40× objective, oil immersion · bone marrow smear
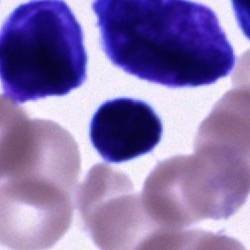 Cell = unidentifiable cell.